Bone marrow smear; brightfield, 40× oil-immersion objective
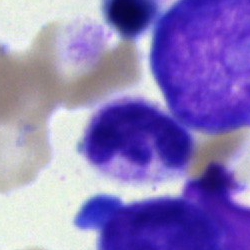 Cell type — polymorphonuclear neutrophil.